Bone marrow aspirate smear
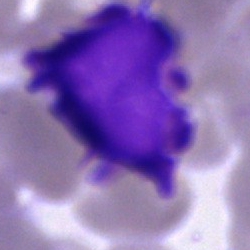

Q: What is shown here?
A: An artefact.